MGG-stained; bone marrow smear: 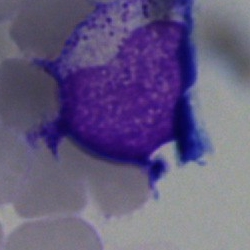

This is a lymphocyte.